Bone marrow smear
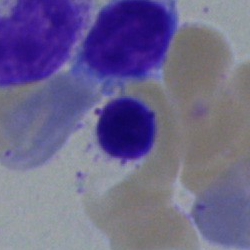 Q: What cell is this?
A: It is a nucleated red cell.